Bone marrow smear: 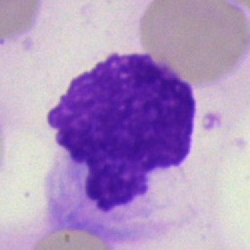Morphological class — artefact.